Bone marrow smear.
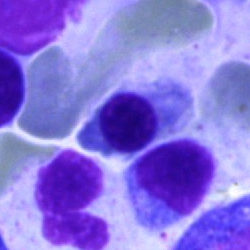
Morphology consistent with a normoblast.